Bone marrow smear: 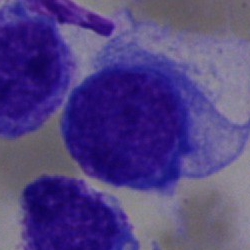
Cell type — blast cell.